Cell of interest centered in the field · bone marrow aspirate smear — 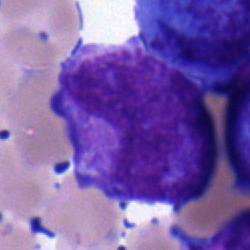 Morphology → blast.